40× oil immersion · bone marrow aspirate smear.
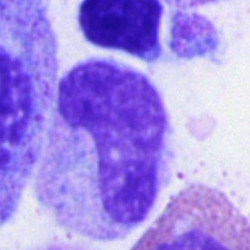 Specimen: bone marrow smear.
Cell type: band-form neutrophil.
Lineage: myeloid.